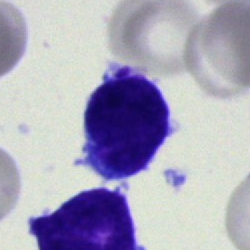

Specimen: bone marrow aspirate smear.
Classification: blast cell.